Field centered on one cell; bone marrow aspirate smear — 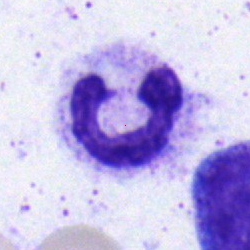 Showing a segmented neutrophil.